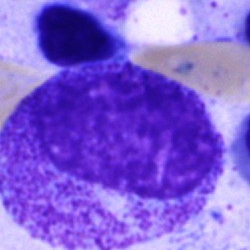
Cell: progranulocyte.